May-Grünwald-Giemsa/Pappenheim stain · bone marrow aspirate smear
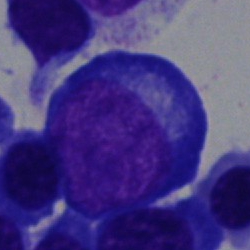
Q: Identify the cell.
A: This is a proerythroblast.